Bone marrow smear:
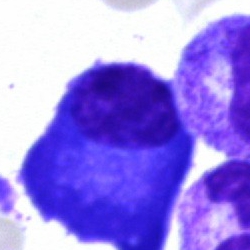Morphology — plasma cell.